Bone marrow smear: 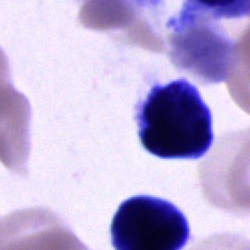
Unidentifiable cell.